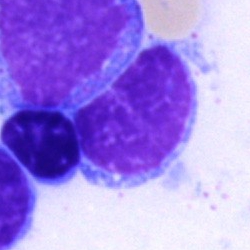
Impression → artefact.